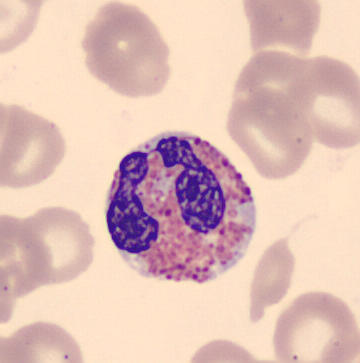
Q: What is this?
A: An eosinophilic granulocyte.

Peripheral blood smear.